Brightfield, 40× oil-immersion objective. Bone marrow aspirate smear:
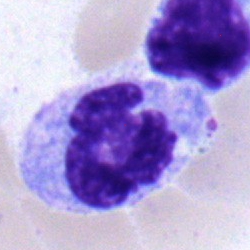

{"cell_type": "monocyte", "lineage": "myeloid"}